May-Grünwald-Giemsa/Pappenheim stain · bone marrow aspirate smear.
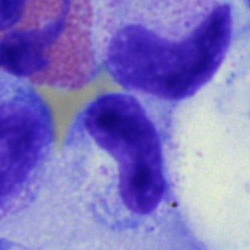

Q: What type of cell is this?
A: This is a band-form neutrophil.